Brightfield, 40× oil-immersion objective. Bone marrow aspirate smear: 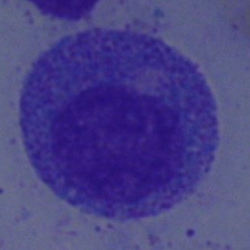
Morphology consistent with a myelocyte.